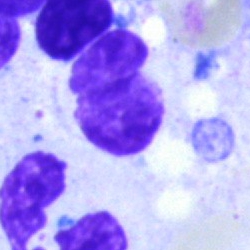Classification: artifact.